Bone marrow aspirate smear
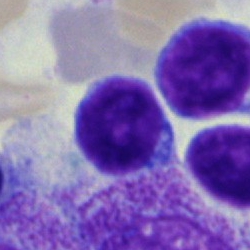 Q: Which cell type is shown here?
A: A lymphocyte.